Bone marrow smear
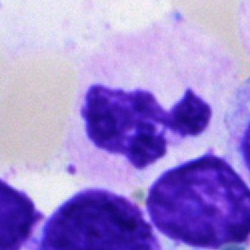

{"cell_type": "polymorphonuclear neutrophil", "lineage": "myeloid"}